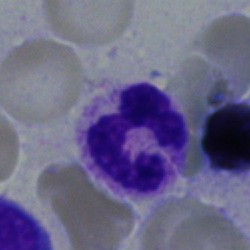 Polymorphonuclear neutrophil.